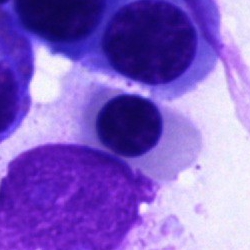

Morphological class = normoblast.